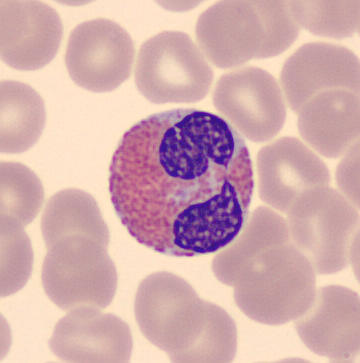 The cell is eosinophil.